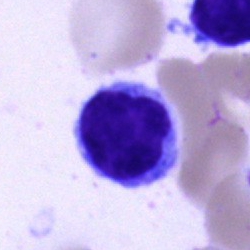Bone marrow aspirate smear, cell at the center — lymphocyte.